Bone marrow smear — 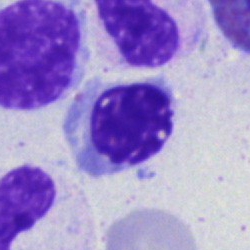

Morphology → erythroblast.